Bone marrow smear
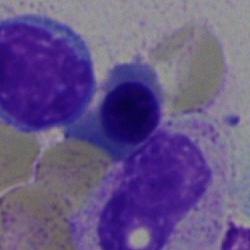Showing a nucleated red cell.